Bone marrow aspirate smear: 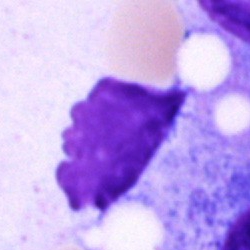The cell shown is an artefact.